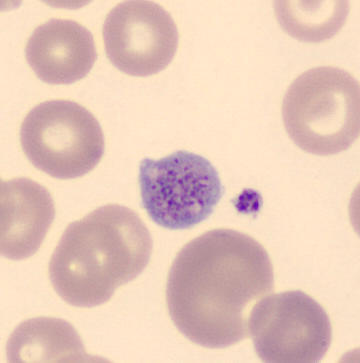
This is a thrombocyte.
Preparation: Peripheral blood smear.